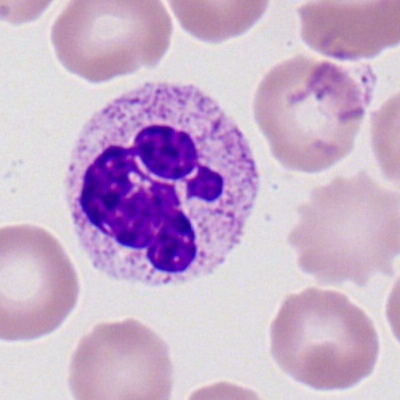

Q: Identify the cell.
A: It is a neutrophil (segmented).